250×250; bone marrow smear; cropped around one cell — 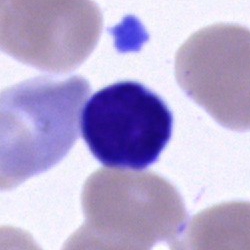

Lymphocyte.